Peripheral blood smear; May-Grünwald-Giemsa-stained:
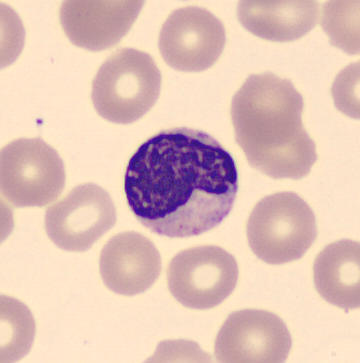The cell is metamyelocyte.